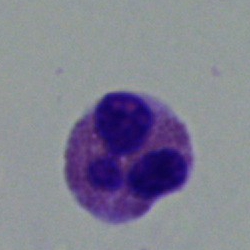 Impression → eosinophil.